Peripheral blood film — 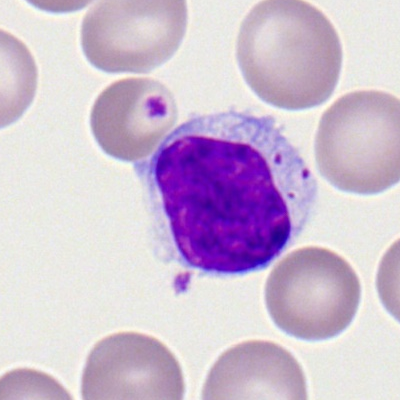

A lymphocyte.